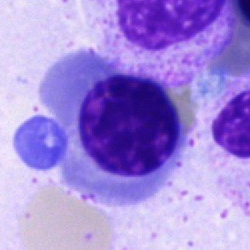
Impression → nucleated red cell.